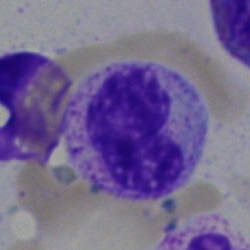Cell type = metamyelocyte.